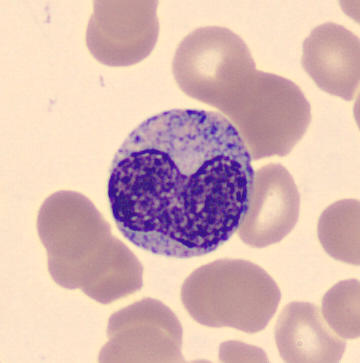{"cell_type": "metamyelocyte", "lineage": "myeloid"}

Peripheral blood film.